Bone marrow aspirate smear
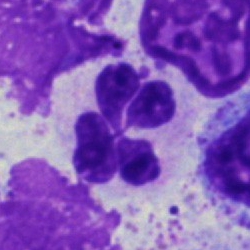Cell type: neutrophil (segmented).